Bone marrow smear · 250 by 250 pixels · MGG-stained:
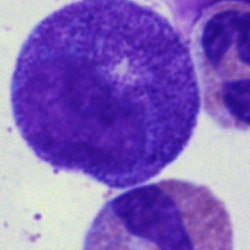

Cell type: myelocyte.